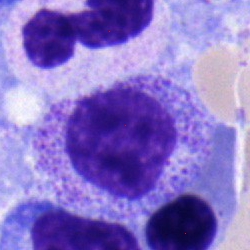

Morphological class: myelocyte.